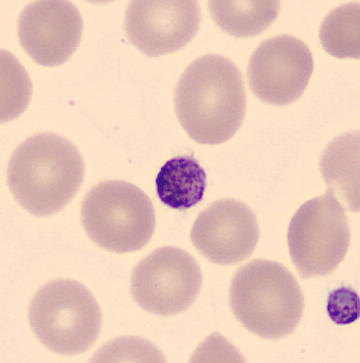 Image: 360×363 px; peripheral blood film.
{"cell_type": "platelet (thrombocyte)"}